Bone marrow smear:
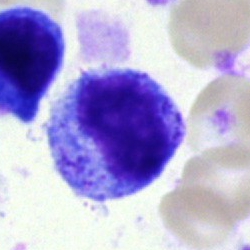

Specimen: bone marrow smear.
Morphological class: myelocyte.
Lineage: myeloid.